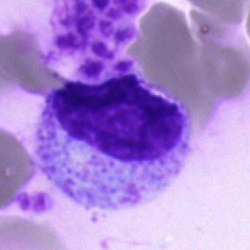

Single-cell crop from a bone marrow smear: myelocyte.